Bone marrow aspirate smear; brightfield microscopy, 40× oil immersion
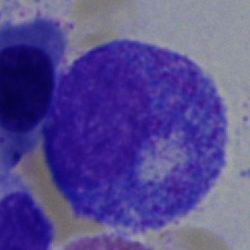

Specimen: bone marrow smear.
Classification: progranulocyte.
Lineage: myeloid.